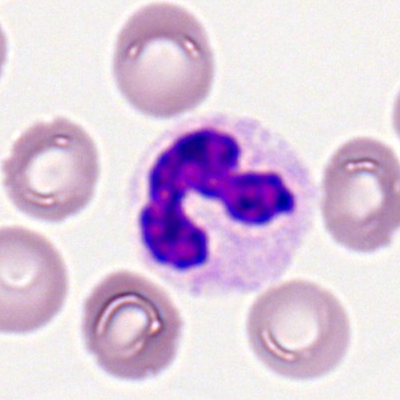 Q: What is the morphological classification of this cell?
A: This is a segmented neutrophil.